Single-cell crop · bone marrow smear · brightfield, 40× oil-immersion objective: 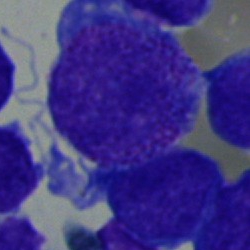 Blast cell.